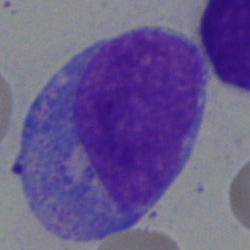
This is a blast cell.